Bone marrow aspirate smear:
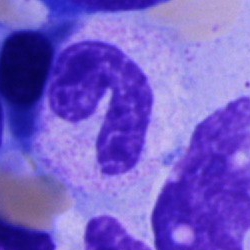
Cell type — neutrophil (band).